Bone marrow aspirate smear
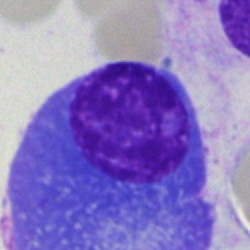Specimen: bone marrow aspirate smear.
Cell type: plasma cell.
Lineage: lymphoid.